Bone marrow aspirate smear.
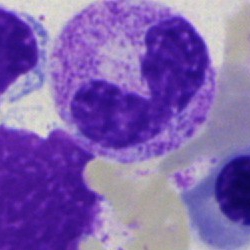 Classification — segmented neutrophil.